Bone marrow smear; 250×250
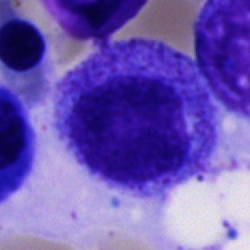A progranulocyte.